Bone marrow smear · 250×250 px: 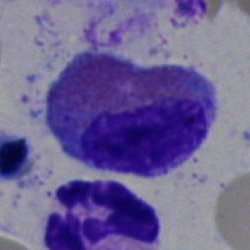 The cell shown is an eosinophil.